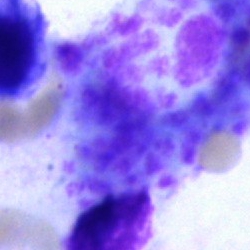

Q: What is shown here?
A: An artefact.